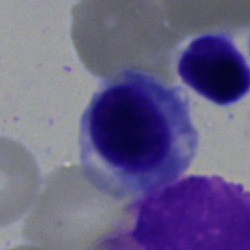 Q: What is the morphological classification of this cell?
A: Nucleated red blood cell.